Bone marrow aspirate smear:
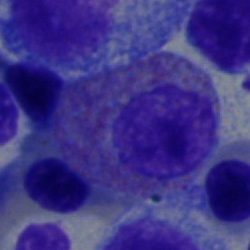

Q: Identify the cell.
A: An eosinophilic granulocyte.